Bone marrow smear
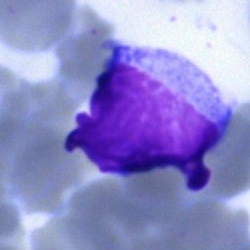
Specimen: bone marrow aspirate smear.
Morphological class: lymphocyte (immature).